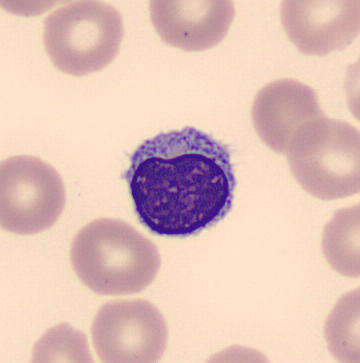
Classification = lymphocyte. Image: Peripheral blood film.